Bone marrow aspirate smear; 40× oil immersion.
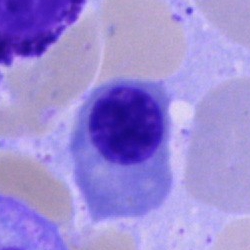
Showing a normoblast.